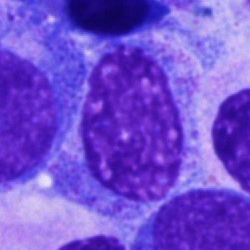Specimen: bone marrow smear.
Morphological class: promyelocyte.
Lineage: myeloid.